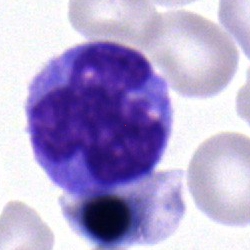

Specimen: bone marrow aspirate smear.
Cell: monocyte.
Lineage: myeloid.